Peripheral blood film: 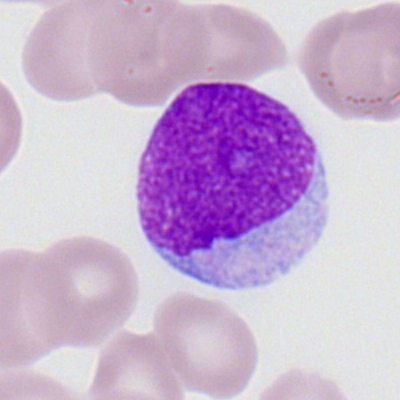

A myeloblast.